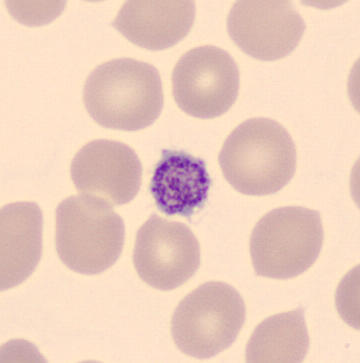 This is a thrombocyte.

Peripheral blood film · imaged on a CellaVision DM96 analyser.